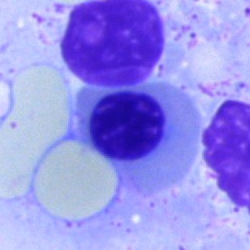Single-cell crop from a bone marrow smear: normoblast.